Bone marrow aspirate smear:
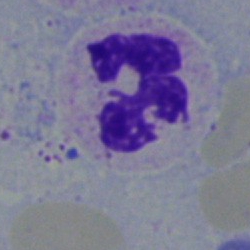

Classification = segmented neutrophil.